Bone marrow aspirate smear
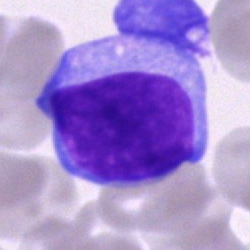
Morphology — blast.